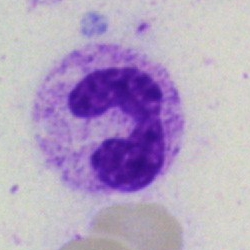 Morphology consistent with a polymorphonuclear neutrophil.